Bone marrow aspirate smear: 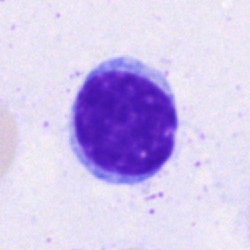 Classification = lymphocyte.